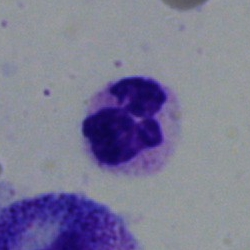
Specimen: bone marrow aspirate smear.
Classification: polymorphonuclear neutrophil.
Lineage: myeloid.